Bone marrow smear · MGG-stained — 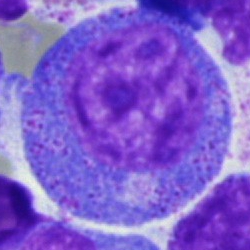
Morphology → promyelocyte.